Bone marrow smear: 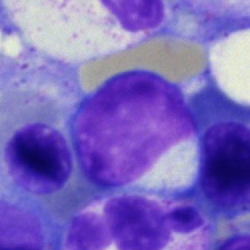

{"cell_type": "lymphocyte"}